Cell of interest centered in the field. Brightfield, 40× oil-immersion objective. Bone marrow aspirate smear:
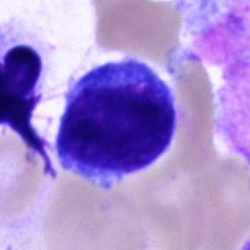Specimen: bone marrow smear.
Cell: blast cell.